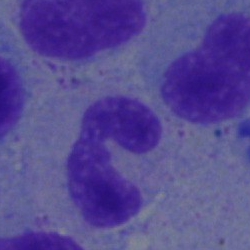
Morphology — band-form neutrophil.